400×400 px; peripheral blood smear; cell of interest centered in the field: 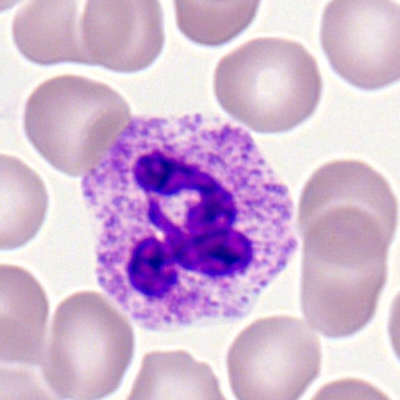 Polymorphonuclear neutrophil.